250 by 250 pixels. Bone marrow aspirate smear
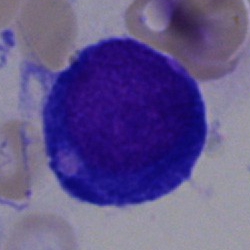
Impression → proerythroblast.